Brightfield, 40× oil-immersion objective · bone marrow aspirate smear:
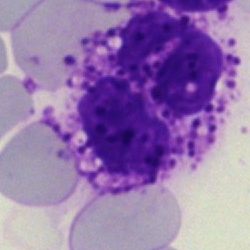 Morphology — basophil.